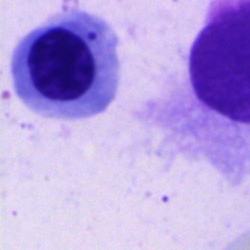
A normoblast.